Bone marrow smear — 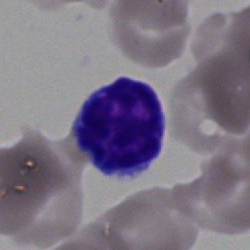 Morphological class: lymphocyte.